Field centered on one cell · bone marrow aspirate smear — 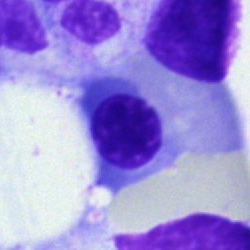 A nucleated red cell.